Bone marrow smear.
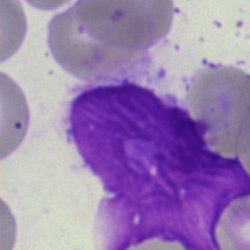

Specimen: bone marrow smear.
Cell type: artifact.